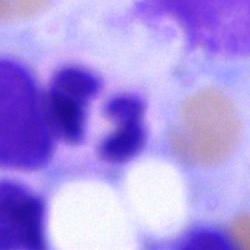
Morphological class — polymorphonuclear neutrophil.